Bone marrow aspirate smear. Image size 250×250 — 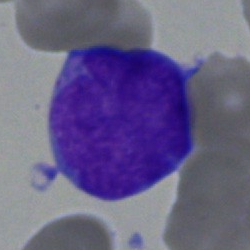
Showing a blast cell.